Peripheral blood film:
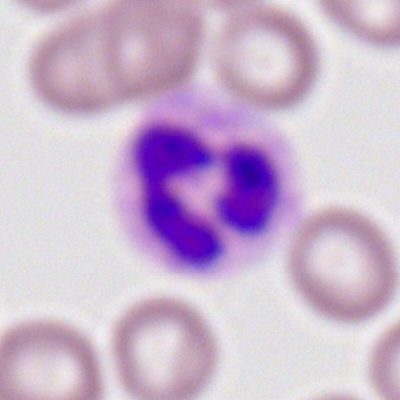
Cell at the center identified as a segmented neutrophil.